May-Grünwald-Giemsa stain · image size 250×250 · bone marrow smear
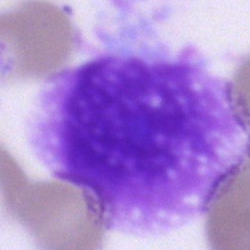 Specimen: bone marrow smear.
Classification: artifact.